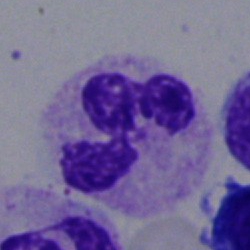 Q: What type of cell is this?
A: This is a neutrophil (segmented).